May-Grünwald-Giemsa stain; 250×250 px; bone marrow aspirate smear:
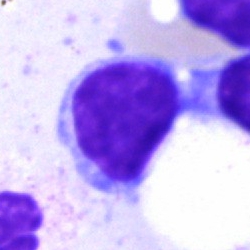

A lymphocyte.